Bone marrow aspirate smear
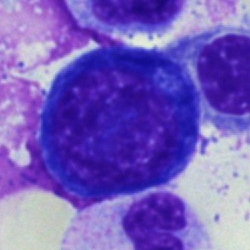 Showing a normoblast.